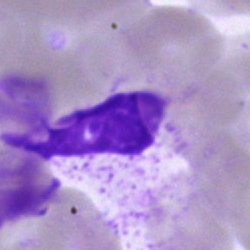Cell type = unidentifiable cell.